Bone marrow smear · image size 250×250 · field centered on one cell
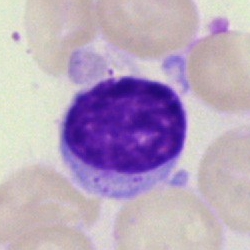Classification: lymphocyte.